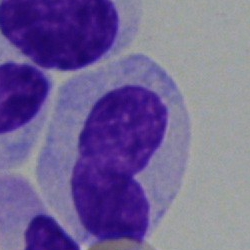

Q: Which cell type is shown here?
A: A neutrophil (band).